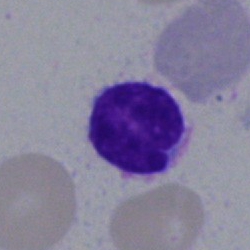
The cell is lymphocyte.